Bone marrow smear · MGG-stained: 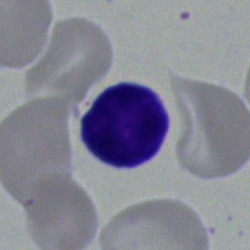Q: What type of cell is this?
A: This is a lymphocyte.